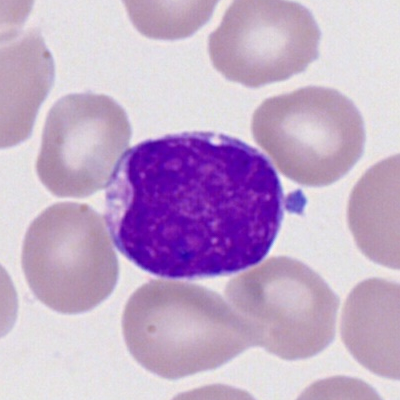

Cell = myeloid blast.